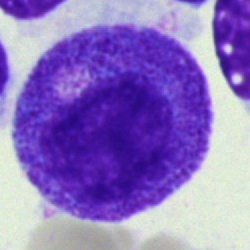

This is a progranulocyte.